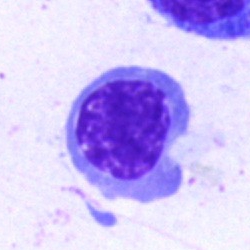
The cell is normoblast.